Bone marrow aspirate smear; 250×250 px — 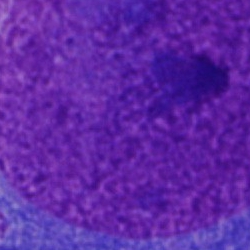 The cell shown is an artifact.